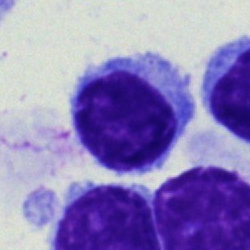

A lymphocyte on a bone marrow smear.